Peripheral blood smear; cropped around one cell — 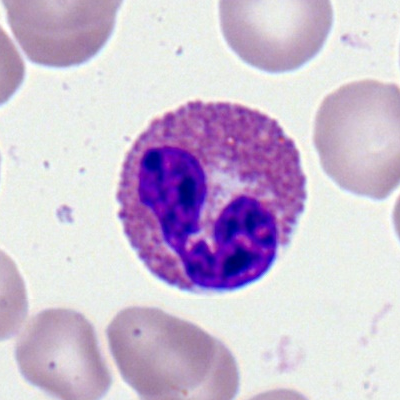{"cell_type": "eosinophil"}